Peripheral blood film · 400×400 px: 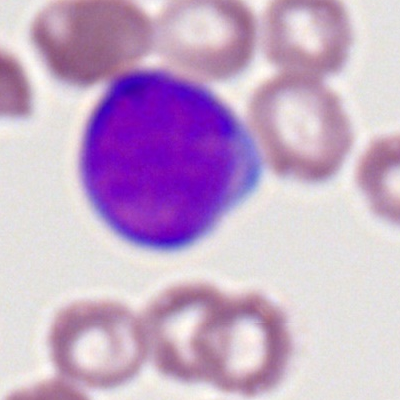
Cell at the center identified as a myeloblast.